Bone marrow smear:
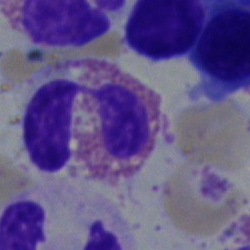Showing an eosinophilic granulocyte.